Bone marrow aspirate smear: 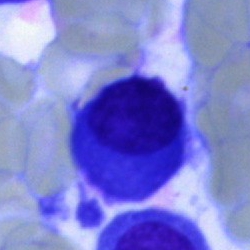 Q: What type of cell is this?
A: It is a plasma cell.